Image size 250×250. Cropped around one cell. Bone marrow aspirate smear:
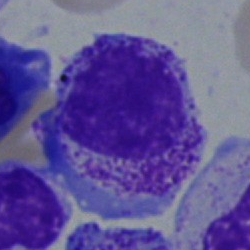

{"cell_type": "myelocyte", "lineage": "myeloid"}